Bone marrow smear · May-Grünwald-Giemsa stain: 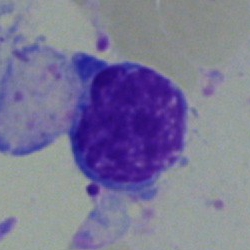
Specimen: bone marrow aspirate smear.
Classification: lymphocyte.